Romanowsky stain · M8 digital microscope (Precipoint), 100× oil immersion · peripheral blood film.
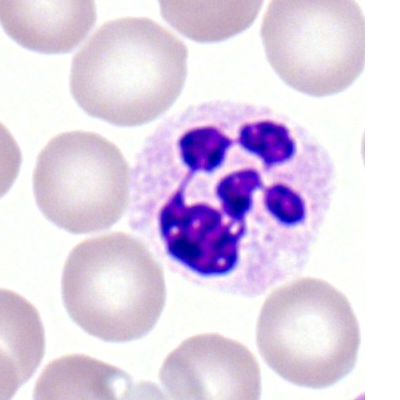
Cell at the center identified as a polymorphonuclear neutrophil.